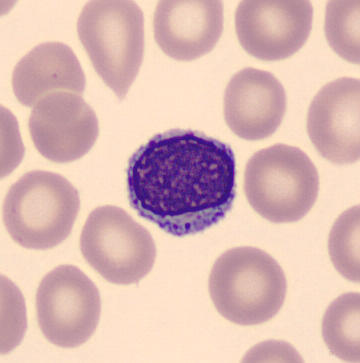 360×363 px · MGG stain.
Specimen: peripheral blood film.
Cell: lymphocyte.
Lineage: lymphoid.